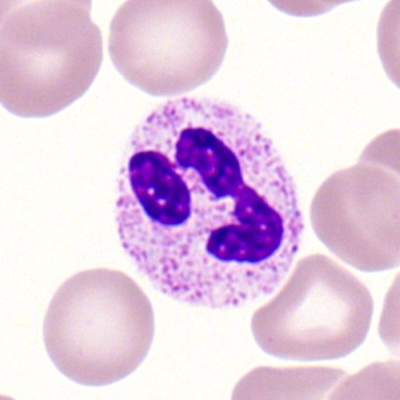 The cell is polymorphonuclear neutrophil.